Peripheral blood smear.
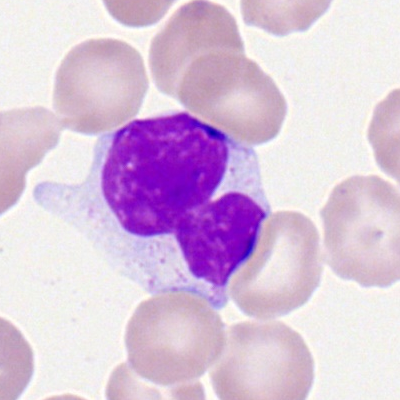{"cell_type": "typical lymphocyte", "lineage": "lymphoid"}